Cropped around one cell · bone marrow smear:
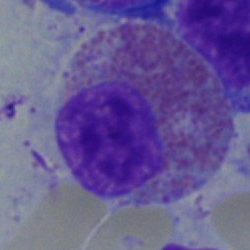 Morphology — eosinophil.